Bone marrow smear:
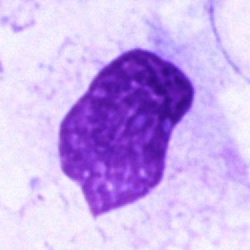Cell type = artefact.